Bone marrow smear
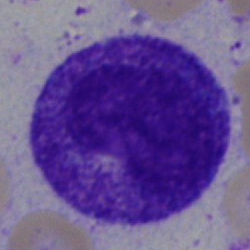Morphological class: progranulocyte.